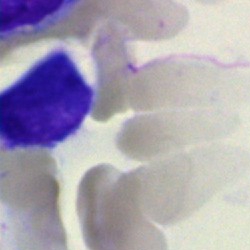 The classification is artifact.